Bone marrow aspirate smear: 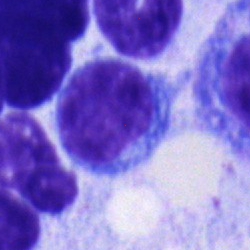

Morphology — lymphocyte.